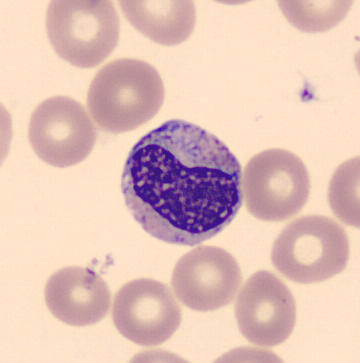Cell at the center identified as a metamyelocyte.

360×363; peripheral blood smear.